40× objective, oil immersion · bone marrow smear
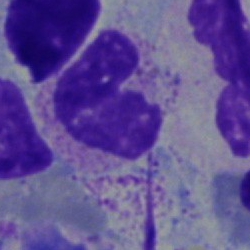 A neutrophil (band).